400×400 px; peripheral blood film:
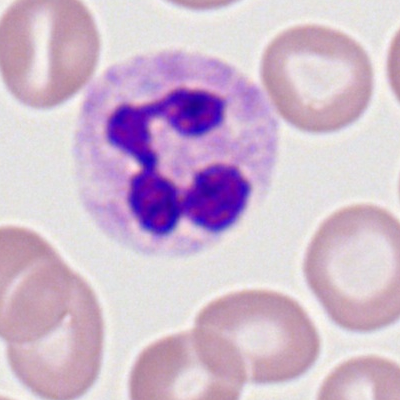
Classification: neutrophil (segmented).